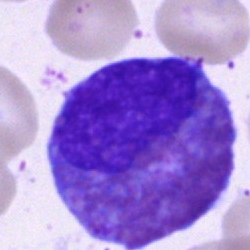

Impression → eosinophil.